Bone marrow smear:
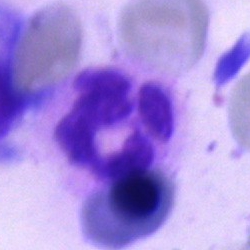
Q: What is shown here?
A: Polymorphonuclear neutrophil.